Bone marrow aspirate smear · May-Grünwald-Giemsa/Pappenheim stain:
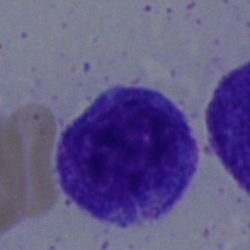Impression — myelocyte.